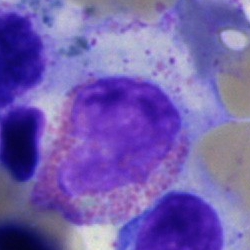
Specimen: bone marrow smear.
Morphological class: eosinophil.
Lineage: myeloid.